Bone marrow aspirate smear:
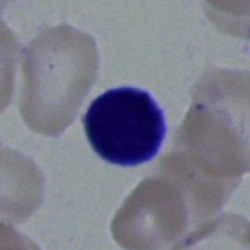
The cell shown is a lymphocyte.